Peripheral blood film · 100× oil immersion, 14.14 px/µm.
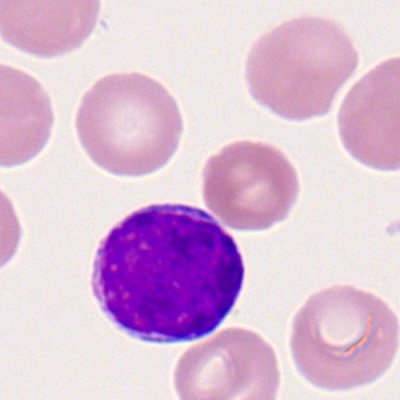
Morphology consistent with a myeloblast.